40× oil immersion; bone marrow smear
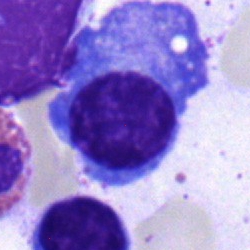Specimen: bone marrow aspirate smear.
Classification: plasmacyte.
Lineage: lymphoid.